250×250. Bone marrow aspirate smear:
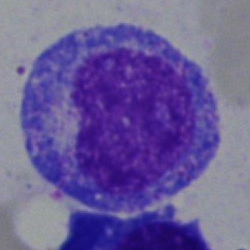 Cell type: progranulocyte.